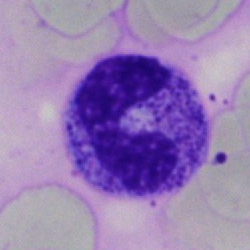

Specimen: bone marrow smear.
Cell type: neutrophil (band).